Bone marrow aspirate smear.
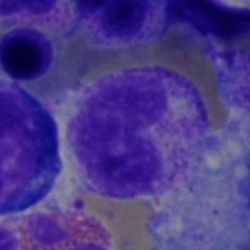 Morphological class = stab cell.